Bone marrow smear — 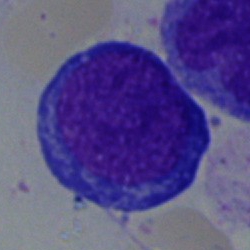
Cell at the center identified as a proerythroblast.